Bone marrow smear; single-cell crop; 40× oil immersion:
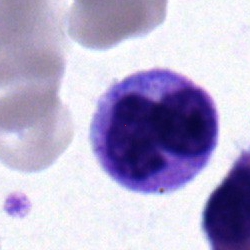
Q: Identify the cell.
A: It is a polymorphonuclear neutrophil.